Bone marrow aspirate smear — 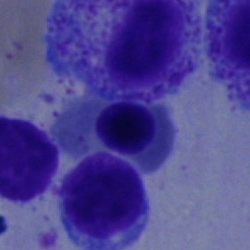
The cell type is normoblast.